M8 digital microscope (Precipoint), 100× oil immersion · peripheral blood film — 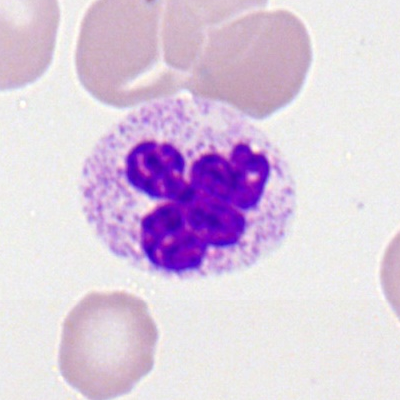 Classification: neutrophil (segmented).